Bone marrow smear; 250 by 250 pixels: 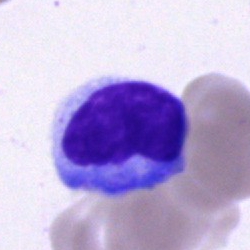 Specimen: bone marrow smear.
Morphological class: lymphocyte.
Lineage: lymphoid.